Bone marrow aspirate smear.
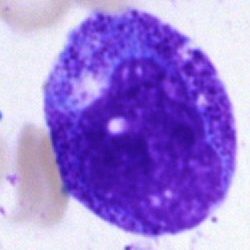 Progranulocyte.